Bone marrow smear · cell of interest centered in the field — 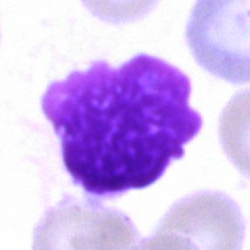Artifact.